250×250 px. Bone marrow aspirate smear — 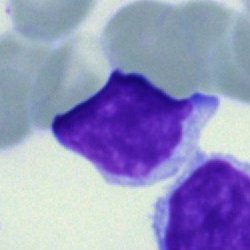 This is a lymphocyte.